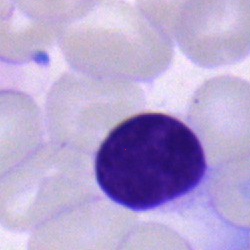

Morphology → lymphocyte.